Bone marrow smear:
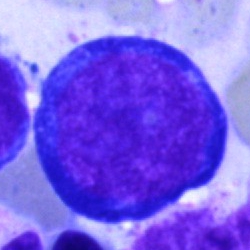Q: What cell is this?
A: It is a proerythroblast.